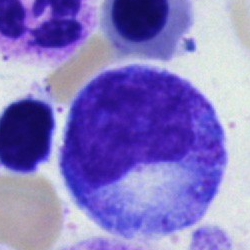

Q: What is the morphological classification of this cell?
A: This is a promyelocyte.